250 by 250 pixels · bone marrow smear
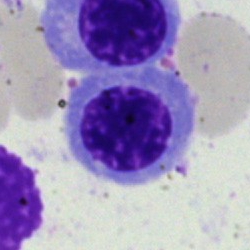

The morphological class is erythroblast.